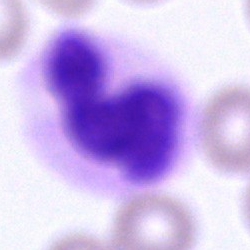 Impression — unidentifiable cell.